Bone marrow smear:
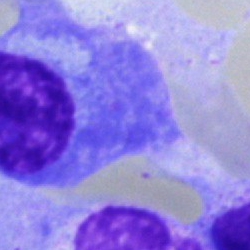
Classification: plasmacyte.